250 by 250 pixels. Bone marrow aspirate smear:
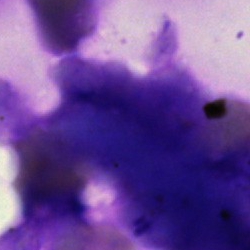Morphology — artefact.